Bone marrow aspirate smear
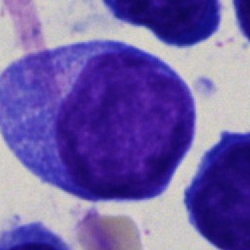Blast.